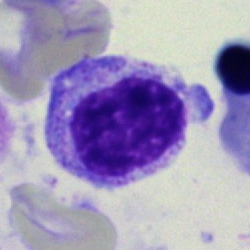

Showing a myelocyte.